Bone marrow aspirate smear
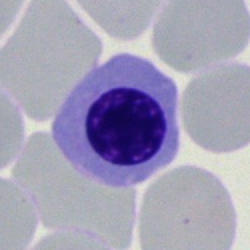Q: Which cell type is shown here?
A: This is a nucleated red blood cell.